Bone marrow aspirate smear.
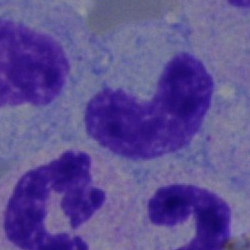 Impression — band-form neutrophil.